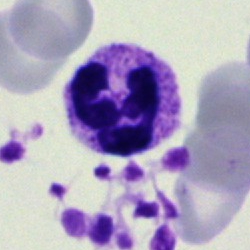
{"cell_type": "segmented neutrophil", "lineage": "myeloid"}